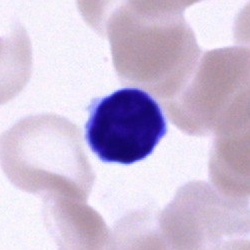 Specimen: bone marrow aspirate smear.
Cell type: lymphocyte.
Lineage: lymphoid.